Bone marrow aspirate smear:
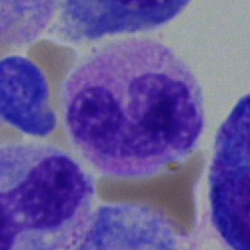
This is a segmented neutrophil.